Peripheral blood smear. Romanowsky-type stain. Cropped around one cell.
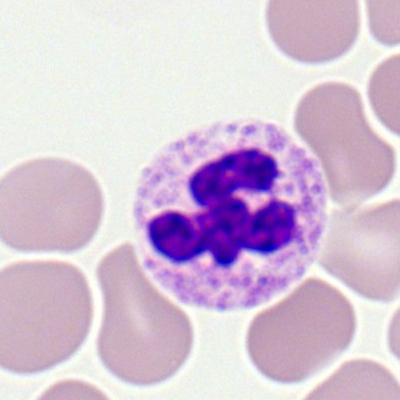Cell: polymorphonuclear neutrophil.